Bone marrow aspirate smear.
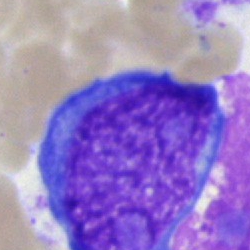
This is a blast.